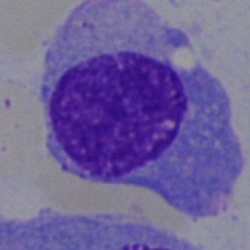

Plasmacyte.